Brightfield, 100× oil-immersion objective · peripheral blood smear · Romanowsky stain: 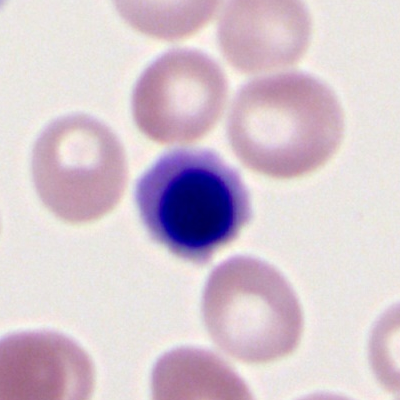Showing an erythroblast.